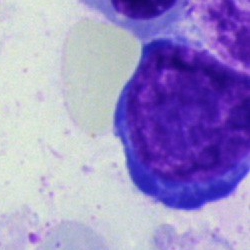

Showing a normoblast.